Bone marrow smear; single-cell crop; May-Grünwald-Giemsa/Pappenheim stain
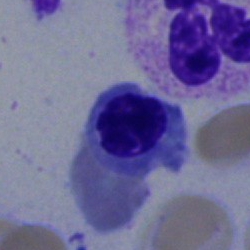

This is an erythroblast.